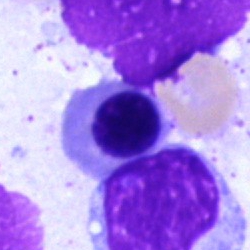
Erythroblast.